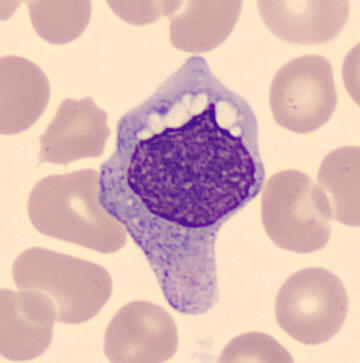
Peripheral blood film. {"cell_type": "monocyte", "lineage": "myeloid"}